Bone marrow aspirate smear — 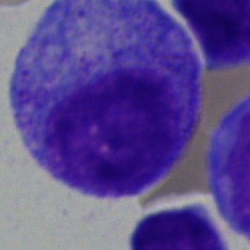

Morphology → promyelocyte.